Bone marrow smear: 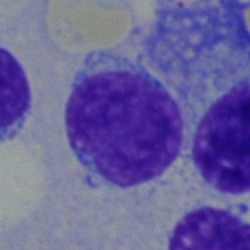Q: What type of cell is this?
A: A lymphocyte.